Bone marrow aspirate smear.
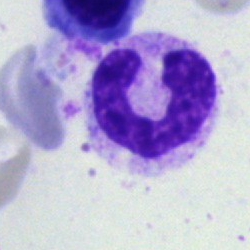 Q: What cell is this?
A: Segmented neutrophil.